Bone marrow aspirate smear:
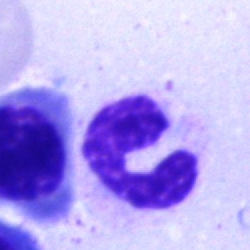

Specimen: bone marrow smear.
Morphological class: stab cell.